Bone marrow aspirate smear: 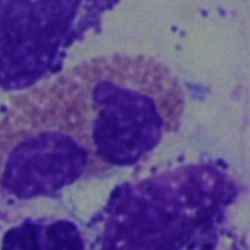
The cell shown is an eosinophil.